Bone marrow smear: 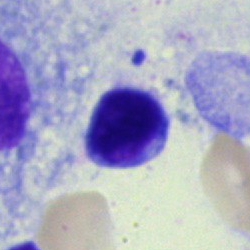

Cell type — lymphocyte.